Bone marrow aspirate smear: 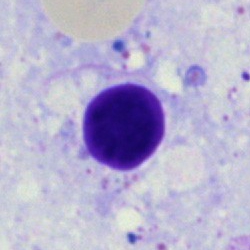

Cell type — artefact.